Bone marrow smear · May-Grünwald-Giemsa stain: 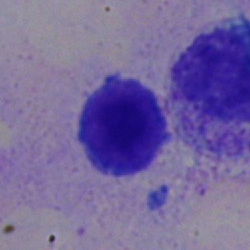

The cell shown is a lymphocyte.